Peripheral blood film: 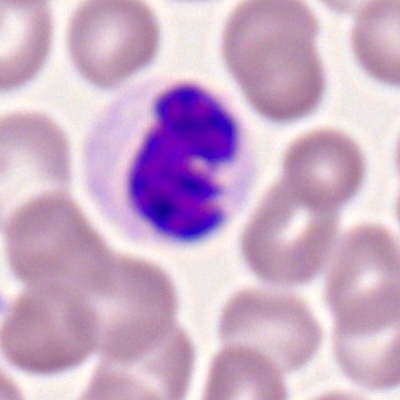A segmented neutrophil.